Bone marrow aspirate smear:
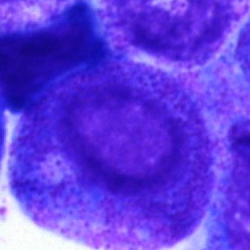 Cell at the center identified as a promyelocyte.